May-Grünwald-Giemsa stain · bone marrow aspirate smear.
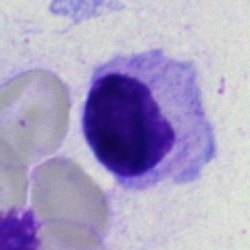

Showing a myelocyte.